Brightfield, 40× oil-immersion objective · May-Grünwald-Giemsa stain · bone marrow smear:
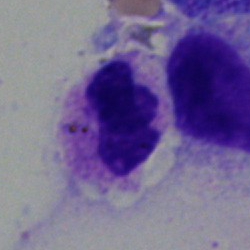 Morphology consistent with a polymorphonuclear neutrophil.